Brightfield microscopy, 40× oil immersion · cropped around one cell · bone marrow smear
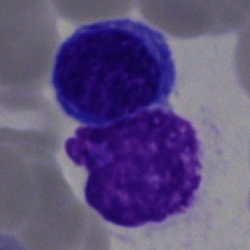
{"cell_type": "artifact"}